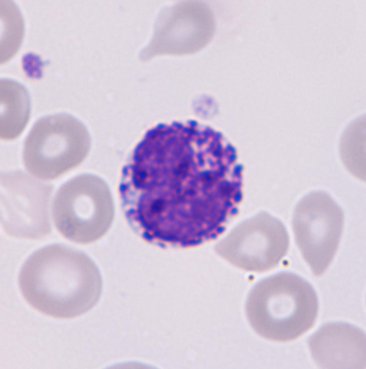This is a basophilic granulocyte.

Peripheral blood film.